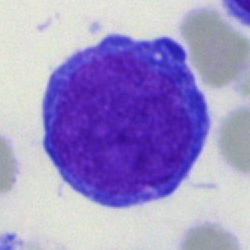
Specimen: bone marrow aspirate smear.
Cell: blast cell.